Bone marrow aspirate smear; 40× objective, oil immersion; May-Grünwald-Giemsa stain: 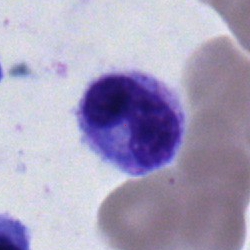

{"cell_type": "neutrophil (band)", "lineage": "myeloid"}